Bone marrow aspirate smear: 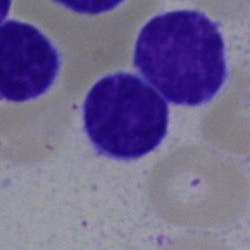 Morphological class = lymphocyte.